Bone marrow smear — 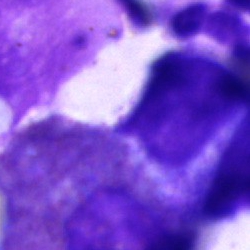
{"cell_type": "artefact"}